Bone marrow aspirate smear. Pappenheim-stained. Cropped around one cell: 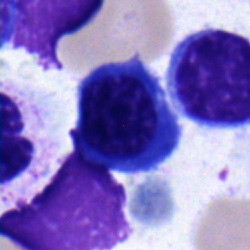
Q: Which cell type is shown here?
A: This is a nucleated red blood cell.